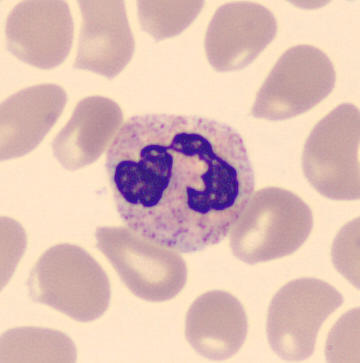

The cell shown is a polymorphonuclear neutrophil.